Bone marrow aspirate smear:
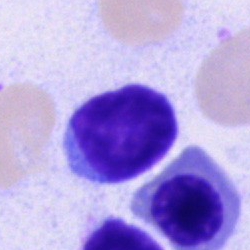 Specimen: bone marrow aspirate smear.
Classification: lymphocyte.
Lineage: lymphoid.